Bone marrow smear:
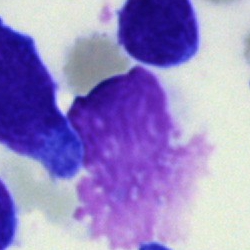
Morphology consistent with an artefact.